MGG-stained; bone marrow aspirate smear; single-cell crop:
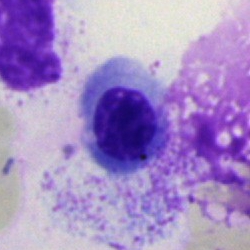Morphology — normoblast.